40× objective, oil immersion. May-Grünwald-Giemsa stain. Bone marrow smear — 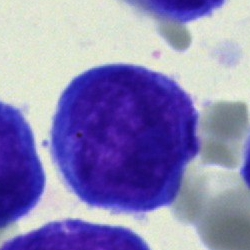 Showing a blast.